Field centered on one cell. Bone marrow aspirate smear:
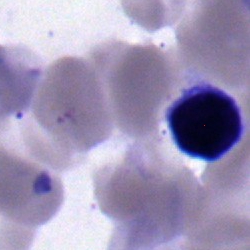Showing a lymphocyte.